Peripheral blood film.
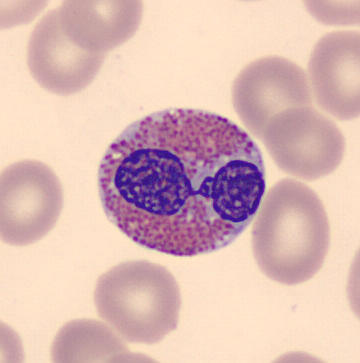 The cell is eosinophilic granulocyte.